Peripheral blood smear — 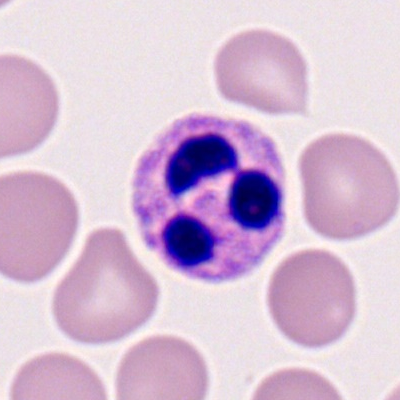
The morphological class is segmented neutrophil.